Bone marrow smear
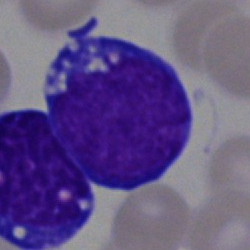Specimen: bone marrow aspirate smear.
Cell type: blast.